Peripheral blood smear: 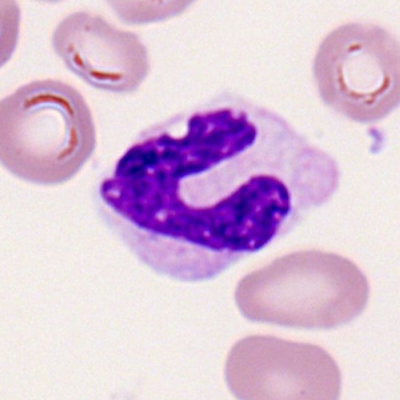

{"cell_type": "polymorphonuclear neutrophil", "lineage": "myeloid"}